Bone marrow smear
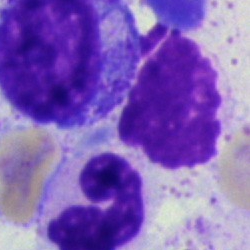Cell: artefact.